40× oil immersion; bone marrow aspirate smear
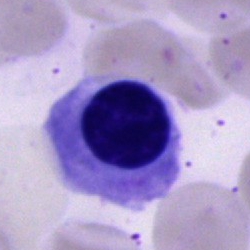 The classification is erythroblast.